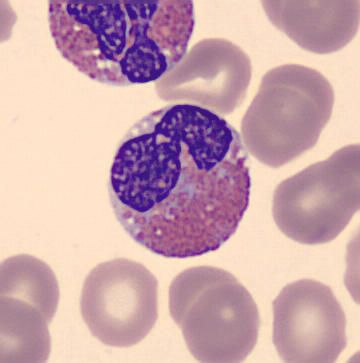The cell type is eosinophil.

Acquisition: 360×363 px; peripheral blood smear.